Brightfield microscopy, 40× oil immersion. Bone marrow aspirate smear:
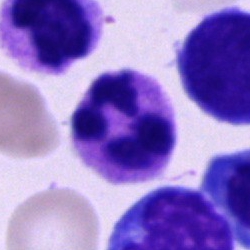Q: What cell is this?
A: Polymorphonuclear neutrophil.